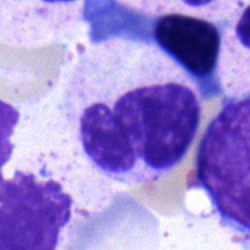

Morphology consistent with a segmented neutrophil.